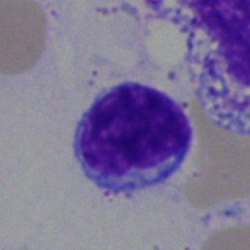 Q: Which cell type is shown here?
A: This is a lymphocyte.